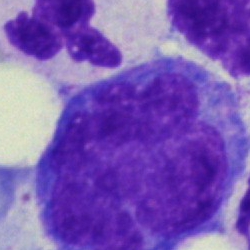

This is a monocyte.